Bone marrow aspirate smear: 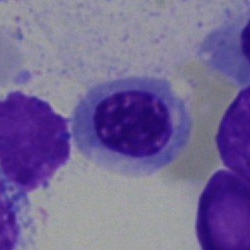

Nucleated red blood cell.